Bone marrow aspirate smear: 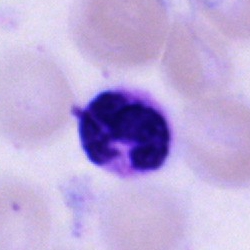

Morphological class = polymorphonuclear neutrophil.